250 by 250 pixels. Bone marrow smear — 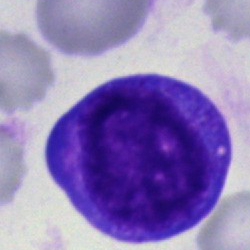Impression — plasmacyte.